Bone marrow aspirate smear
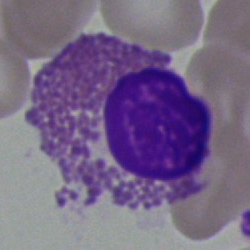Morphological class = eosinophilic granulocyte.